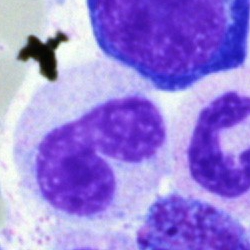

Specimen: bone marrow aspirate smear.
Cell type: stab cell.